Bone marrow aspirate smear.
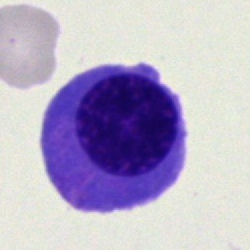 A nucleated red cell.